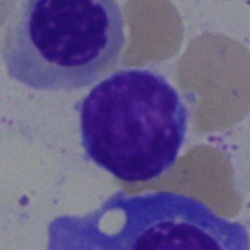

A lymphocyte.